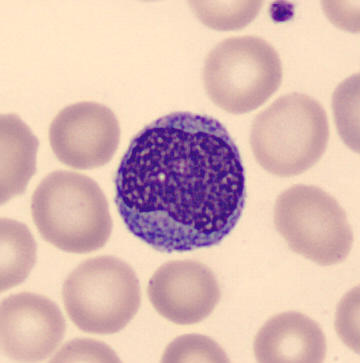
{"cell_type": "monocyte", "lineage": "myeloid"}
Image size 360×363. Cell of interest centered in the field. Peripheral blood smear.